Bone marrow aspirate smear.
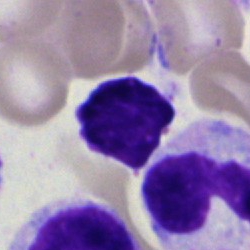 Showing an artifact.